Bone marrow aspirate smear — 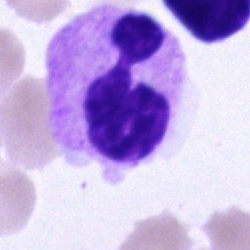 Cell at the center identified as a segmented neutrophil.